Bone marrow aspirate smear — 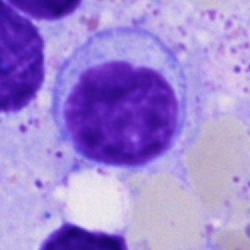
Q: Identify the cell.
A: Lymphocyte.